250 by 250 pixels · bone marrow aspirate smear.
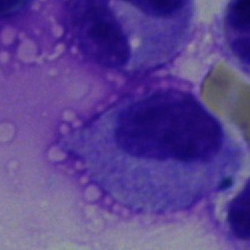Cell at the center identified as a myelocyte.